40× oil immersion · bone marrow aspirate smear · MGG-stained:
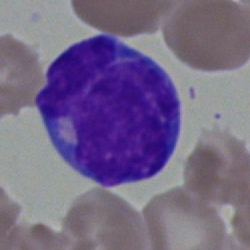

Blast cell.